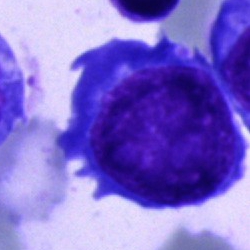 Cell at the center identified as a blast.